Bone marrow smear. Image size 250×250:
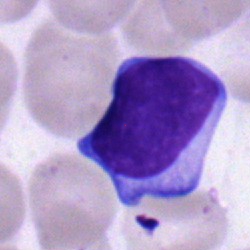
Specimen: bone marrow smear.
Cell type: lymphocyte.
Lineage: lymphoid.